Bone marrow aspirate smear — 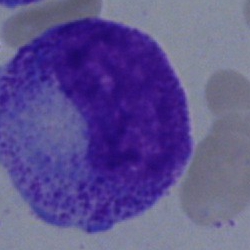

Q: Which cell type is shown here?
A: This is a promyelocyte.